250×250 px. MGG-stained. Bone marrow smear.
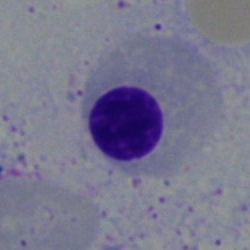 Showing an erythroblast.